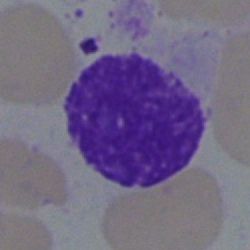

Specimen: bone marrow smear.
Cell: artifact.